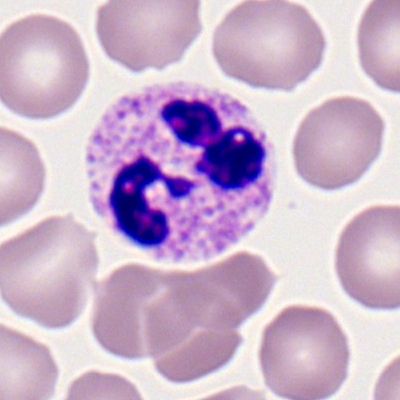

A polymorphonuclear neutrophil on a peripheral blood smear.